Bone marrow smear
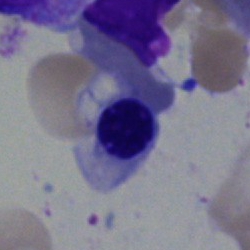

Classification — nucleated red blood cell.